Peripheral blood smear
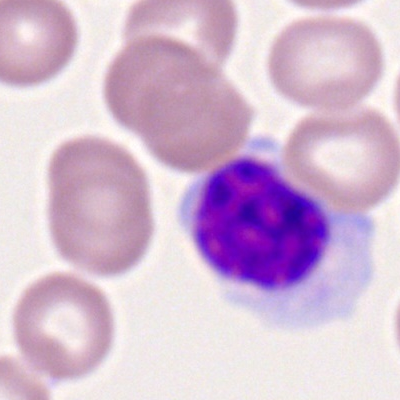

Specimen: peripheral blood film.
Cell: lymphocyte.